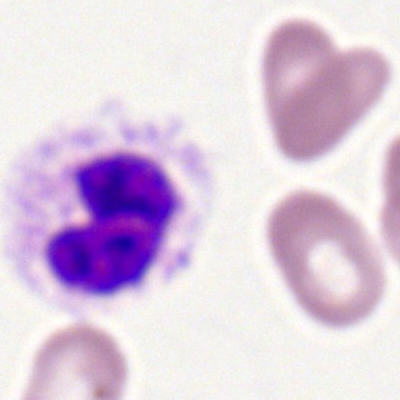 A neutrophil (segmented) on a peripheral blood smear.